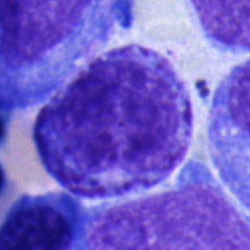
Classification — myelocyte.